Bone marrow aspirate smear.
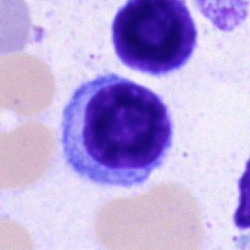 The cell shown is a lymphocyte.